Bone marrow aspirate smear: 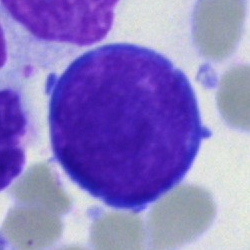Q: What cell is this?
A: This is a blast cell.